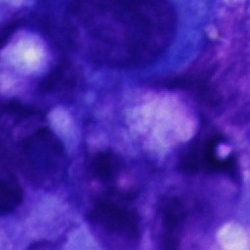

Classification: other cell.